Bone marrow smear:
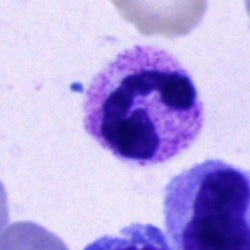 Morphological class: neutrophil (segmented).